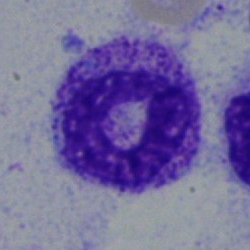The cell shown is a neutrophil (band).